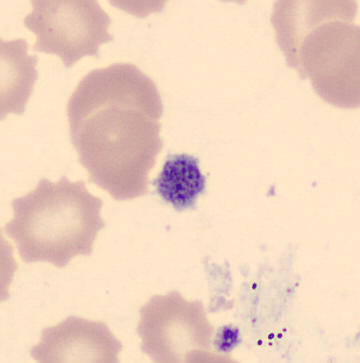From a peripheral blood smear: a platelet (thrombocyte).